Romanowsky-type stain. Peripheral blood smear — 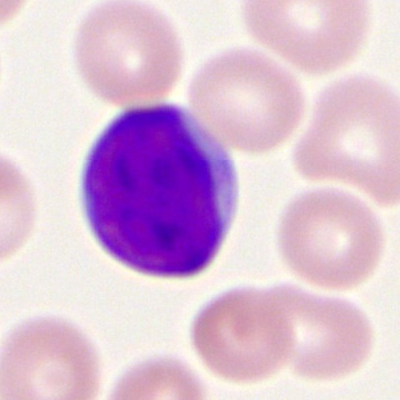 Specimen: peripheral blood smear.
Cell: myeloid blast.
Lineage: myeloid.